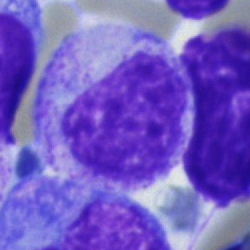 Q: What is the morphological classification of this cell?
A: It is a myelocyte.